Field centered on one cell; bone marrow aspirate smear:
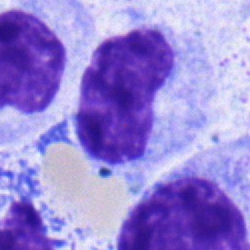 Classification = metamyelocyte.